Field centered on one cell. Bone marrow aspirate smear — 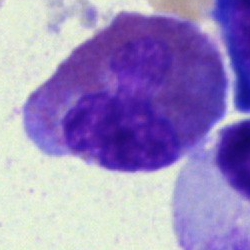

Morphology consistent with an eosinophilic granulocyte.